Bone marrow aspirate smear. Field centered on one cell. Pappenheim-stained.
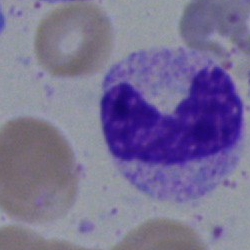
Cell type: neutrophil (band).